Bone marrow smear · 250×250 px
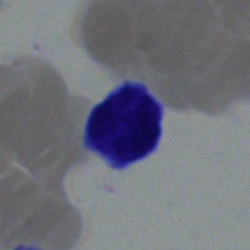
Q: What cell is this?
A: Lymphocyte.